MGG-stained. Bone marrow aspirate smear
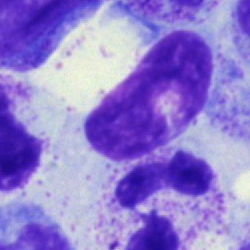 Specimen: bone marrow aspirate smear.
Cell type: artifact.